Single-cell crop; bone marrow smear; 250×250 px: 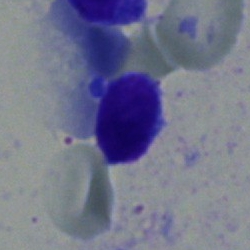
Q: Identify the cell.
A: Lymphocyte.